Bone marrow aspirate smear
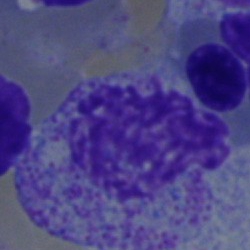Q: What cell is this?
A: This is a myelocyte.